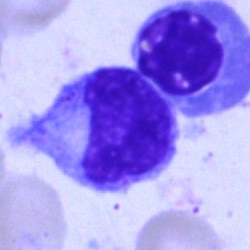Bone marrow aspirate smear, cell at the center — nucleated red cell.